Bone marrow aspirate smear. Brightfield, 40× oil-immersion objective
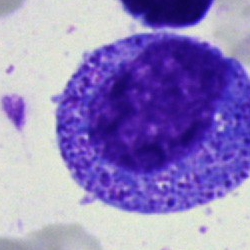 Promyelocyte.